Bone marrow smear:
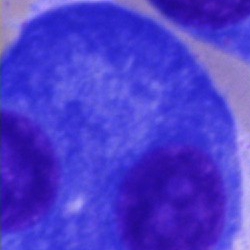Specimen: bone marrow aspirate smear.
Cell type: plasma cell.